Bone marrow aspirate smear:
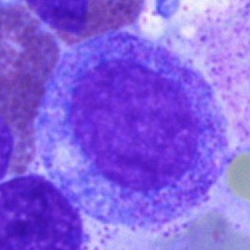 Specimen: bone marrow aspirate smear.
Cell: promyelocyte.
Lineage: myeloid.